Brightfield, 40× oil-immersion objective; cell of interest centered in the field; bone marrow smear
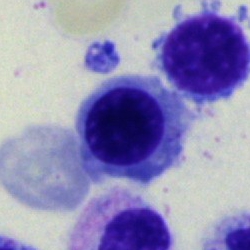Showing a normoblast.